Bone marrow smear: 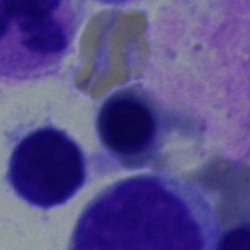
Impression — nucleated red cell.